40× objective, oil immersion; bone marrow aspirate smear.
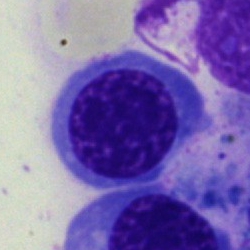

Specimen: bone marrow aspirate smear.
Morphological class: nucleated red cell.